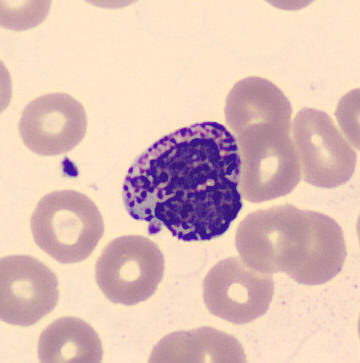Peripheral blood film. Showing a basophilic granulocyte.